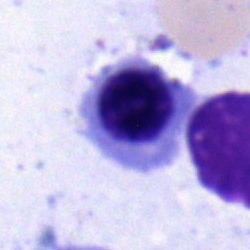{"cell_type": "nucleated red blood cell", "lineage": "erythroid"}